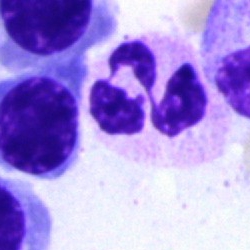Bone marrow smear showing a polymorphonuclear neutrophil.